Bone marrow aspirate smear.
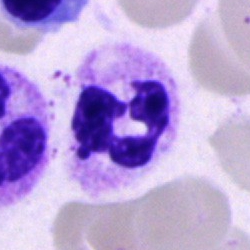

{"cell_type": "polymorphonuclear neutrophil", "lineage": "myeloid"}